Bone marrow smear
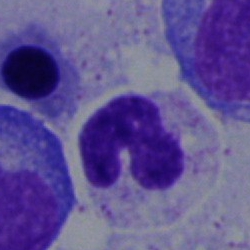Q: What cell is this?
A: This is a band neutrophil.